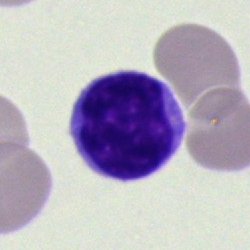

The cell shown is a lymphocyte.